Field centered on one cell. Brightfield microscopy, 40× oil immersion. Bone marrow aspirate smear: 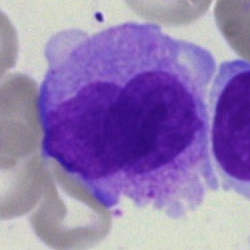 The cell type is monocyte.